May-Grünwald-Giemsa stain; bone marrow smear — 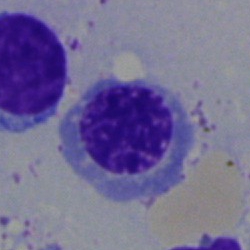
Classification = erythroblast.